Bone marrow smear; single-cell crop: 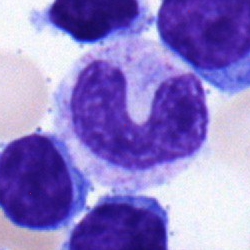Showing a stab cell.